Bone marrow smear · 40× objective, oil immersion · 250×250 px — 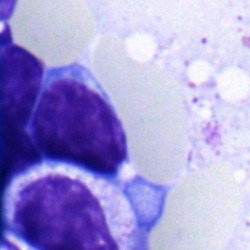Specimen: bone marrow smear.
Cell type: lymphocyte.